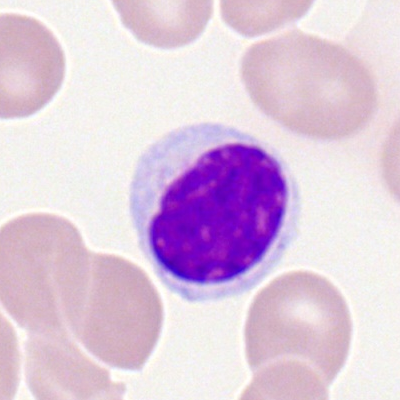Showing a typical lymphocyte.